Bone marrow smear:
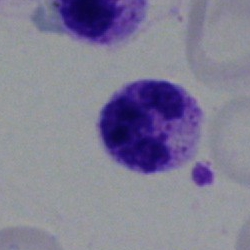

{"cell_type": "neutrophil (segmented)", "lineage": "myeloid"}